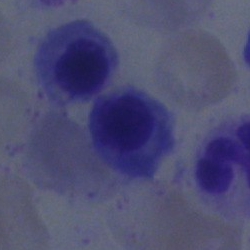
Morphology → nucleated red blood cell.